Bone marrow smear
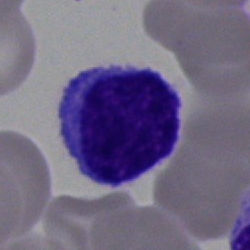 Morphology consistent with a lymphocyte.